Peripheral blood film.
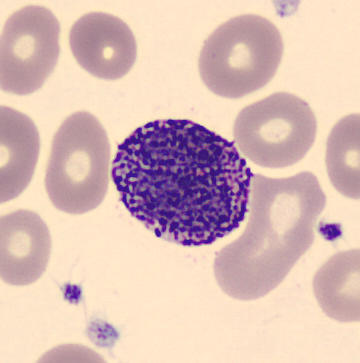

Cell type: basophilic granulocyte.